Bone marrow aspirate smear:
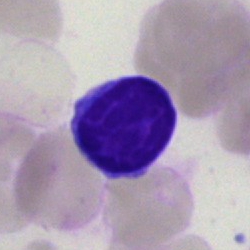
Specimen: bone marrow smear.
Cell: lymphocyte.